100× oil immersion. Image size 400×400. Peripheral blood film.
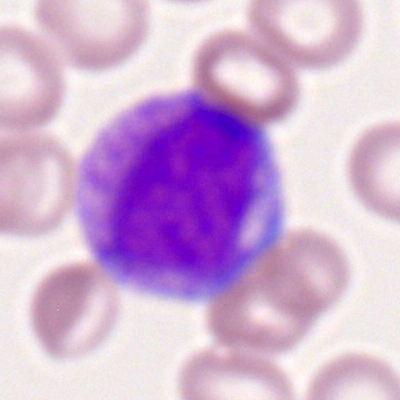
Morphology → myelocyte.